Image size 250×250 · May-Grünwald-Giemsa/Pappenheim stain · bone marrow aspirate smear
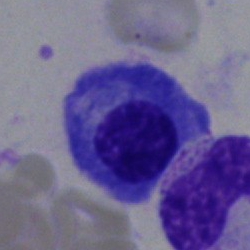
{"cell_type": "plasmacyte", "lineage": "lymphoid"}